Bone marrow aspirate smear; brightfield microscopy, 40× oil immersion; May-Grünwald-Giemsa stain
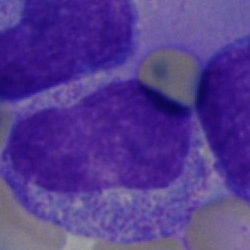 The morphological class is artefact.